Bone marrow smear.
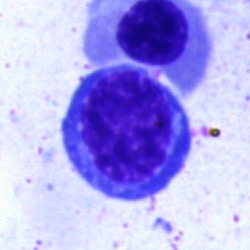
Nucleated red cell.